Bone marrow smear
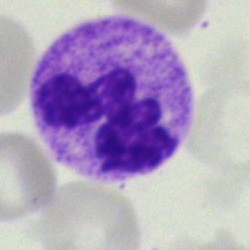

Q: Identify the cell.
A: A polymorphonuclear neutrophil.